Bone marrow aspirate smear: 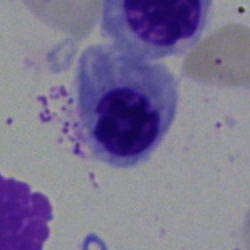 Impression → nucleated red blood cell.